Bone marrow aspirate smear. Field centered on one cell:
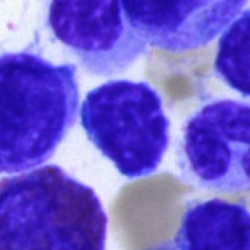 Q: What is shown here?
A: Lymphocyte.